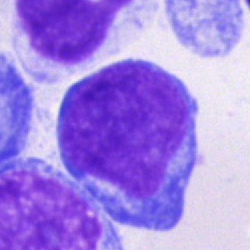 Q: What cell is this?
A: This is a blast.